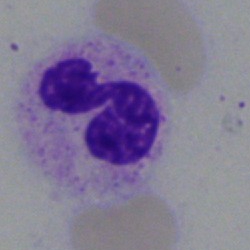
A neutrophil (segmented) on a bone marrow smear.